Bone marrow smear · 40× objective, oil immersion — 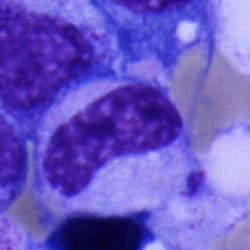

Cell: metamyelocyte.